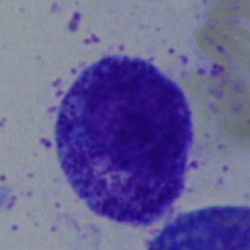Morphology — myelocyte.